May-Grünwald-Giemsa stain; bone marrow smear; 40× objective, oil immersion
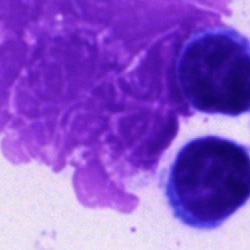

Cell type — artefact.